Peripheral blood smear
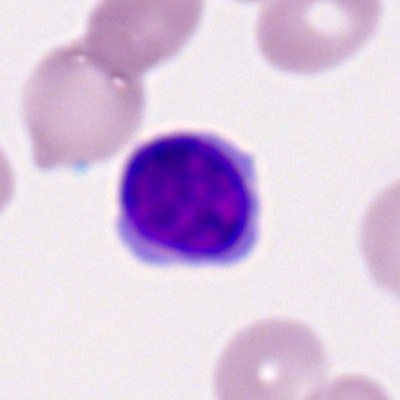Q: Identify the cell.
A: A typical lymphocyte.